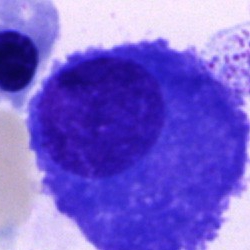Specimen: bone marrow smear.
Morphological class: plasma cell.
Lineage: lymphoid.